Bone marrow smear:
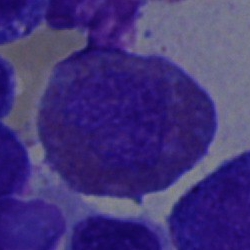

Q: What cell is this?
A: Eosinophilic granulocyte.